Bone marrow aspirate smear · 40× objective, oil immersion
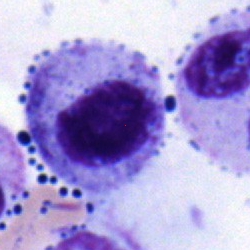 Impression → myelocyte.